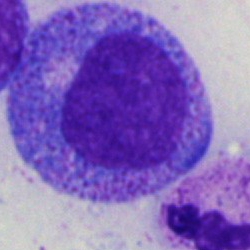 Morphology consistent with a promyelocyte.